Bone marrow aspirate smear: 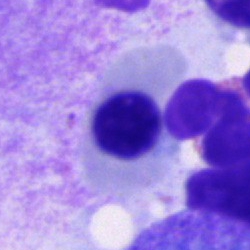

Morphological class: erythroblast.